Bone marrow smear — 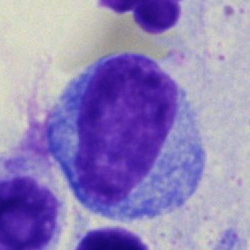Classification — blast.